Bone marrow smear. Single-cell crop:
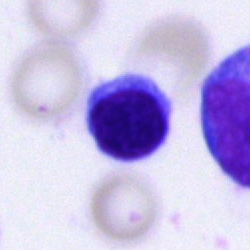

Morphological class: lymphocyte.